Bone marrow aspirate smear: 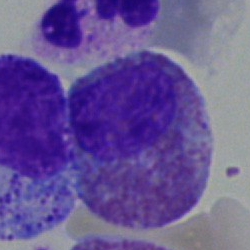
Cell at the center identified as an eosinophilic granulocyte.